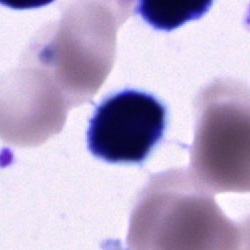

Q: Identify the cell.
A: Unidentifiable cell.